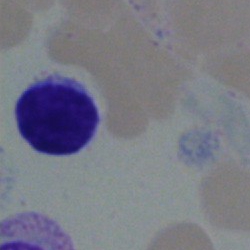

Q: What is shown here?
A: It is a lymphocyte.